Bone marrow smear; 250 by 250 pixels; 40× objective, oil immersion: 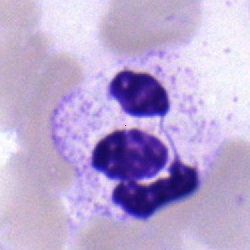 Q: Which cell type is shown here?
A: Neutrophil (segmented).